Bone marrow aspirate smear; 250×250 px; brightfield, 40× oil-immersion objective:
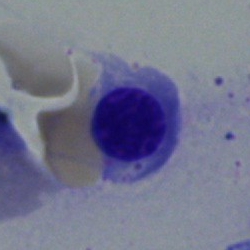

Q: Identify the cell.
A: It is a nucleated red blood cell.